40× objective, oil immersion. Bone marrow smear: 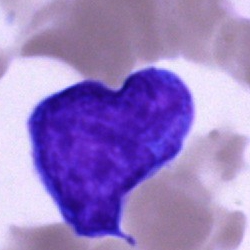

Morphology → blast.